Bone marrow smear; May-Grünwald-Giemsa/Pappenheim stain:
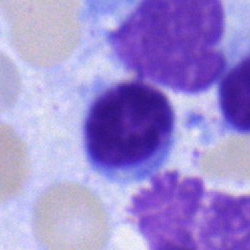Morphology — lymphocyte.